Single-cell crop; bone marrow aspirate smear; May-Grünwald-Giemsa stain:
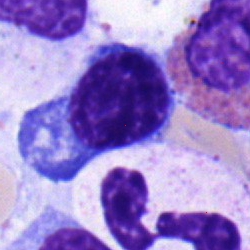

Morphological class: plasmacyte.